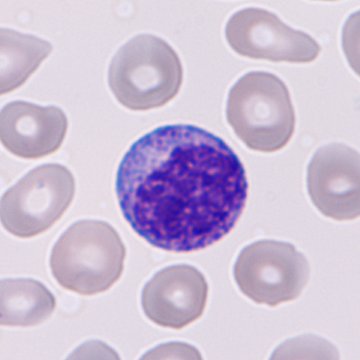Acquisition: Peripheral blood smear. Q: What cell is this?
A: Immature granulocyte.